250 by 250 pixels. Field centered on one cell. Bone marrow aspirate smear — 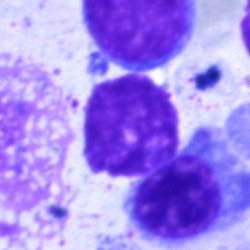 Q: Which cell type is shown here?
A: It is a nucleated red blood cell.